Bone marrow smear: 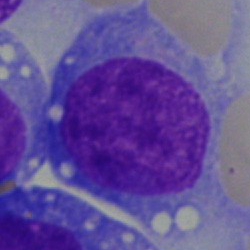
This is a blast cell.